40× objective, oil immersion; 250 by 250 pixels; bone marrow smear.
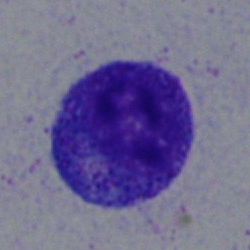

Q: What is shown here?
A: It is a progranulocyte.